Bone marrow smear
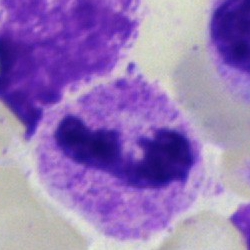 {"cell_type": "segmented neutrophil"}